Bone marrow smear: 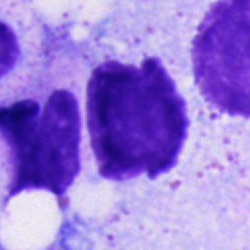
The cell shown is an artefact.